Bone marrow aspirate smear — 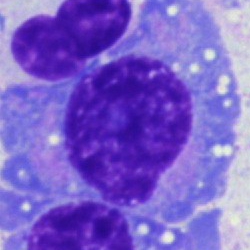
Specimen: bone marrow aspirate smear.
Classification: plasmacyte.
Lineage: lymphoid.